Bone marrow smear:
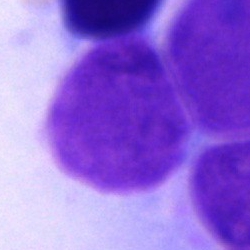
The cell shown is an artifact.